Peripheral blood smear: 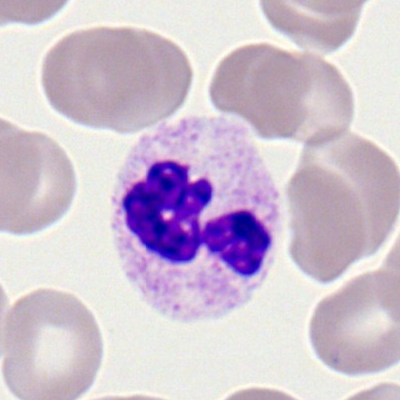Cell at the center identified as a neutrophil (segmented).